Bone marrow aspirate smear — 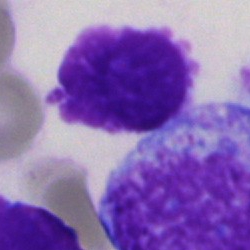
The cell type is artifact.